Cropped around one cell; bone marrow smear — 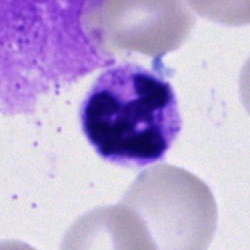Morphology consistent with a neutrophil (segmented).